250 by 250 pixels · bone marrow aspirate smear:
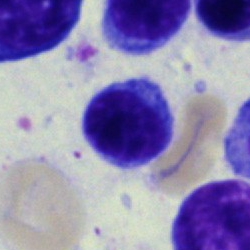 The morphological class is lymphocyte.